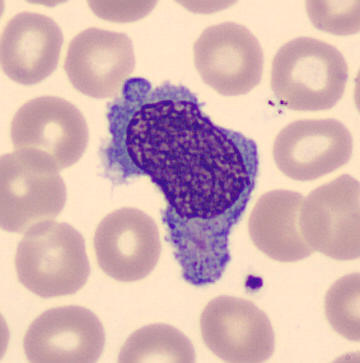 Peripheral blood smear.
Monocyte.